Bone marrow smear. Cropped around one cell. May-Grünwald-Giemsa stain:
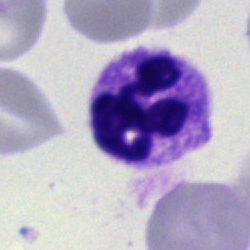Specimen: bone marrow smear.
Classification: segmented neutrophil.
Lineage: myeloid.